Bone marrow smear:
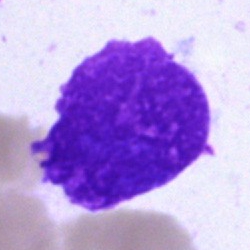
Classification — artifact.